Bone marrow smear.
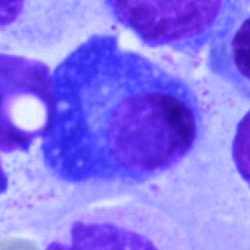

Cell = plasma cell.